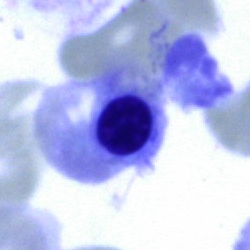
{"cell_type": "nucleated red cell"}